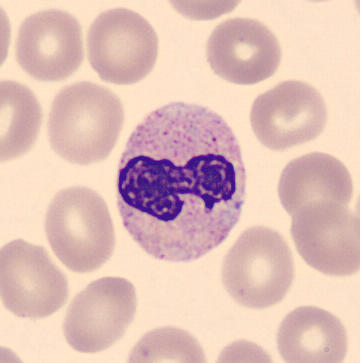
Cell at the center identified as a band neutrophil.